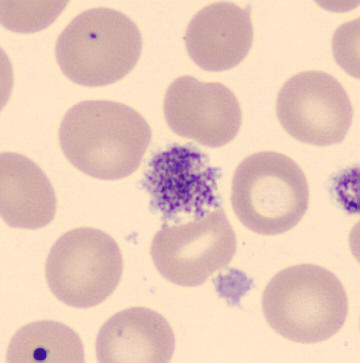

Q: What is this?
A: It is a thrombocyte.